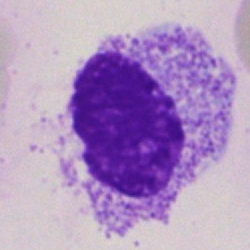
Q: What is shown here?
A: Artifact.